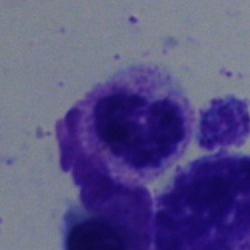
Cell: polymorphonuclear neutrophil.